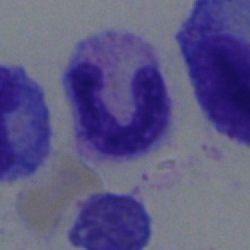 The cell type is neutrophil (segmented).